Image size 250×250; bone marrow smear
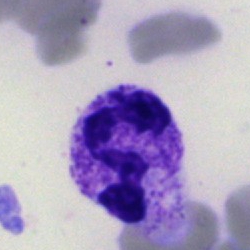Cell = polymorphonuclear neutrophil.